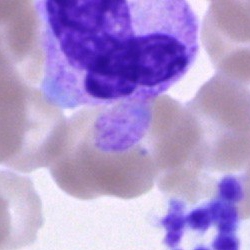Cell at the center identified as a segmented neutrophil.